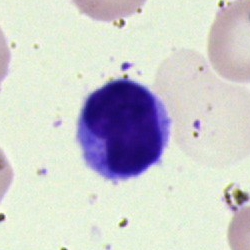 Q: What type of cell is this?
A: It is a lymphocyte.